Bone marrow smear.
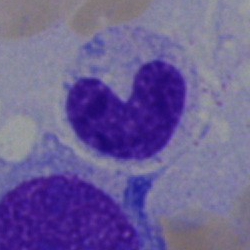
This is a neutrophil (band).